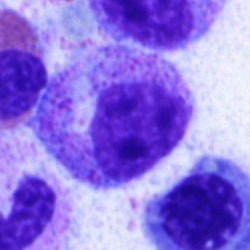 Bone marrow smear showing a myelocyte.